Bone marrow smear:
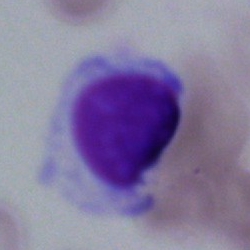
Morphology consistent with an artifact.